Bone marrow smear. Single-cell crop: 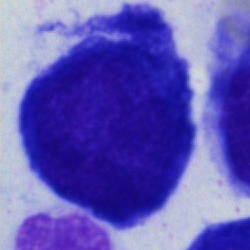 Specimen: bone marrow smear.
Cell: proerythroblast.